250×250 px; bone marrow smear.
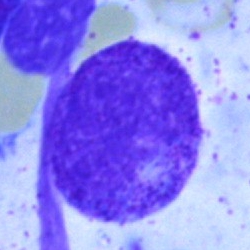 Q: What is shown here?
A: Myelocyte.